Bone marrow aspirate smear. 250 by 250 pixels — 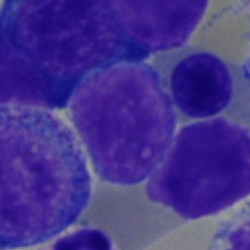 Morphology — lymphocyte.